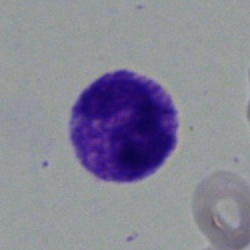

A segmented neutrophil.